Bone marrow smear — 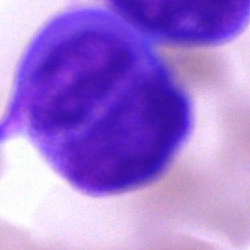

A blast.